Bone marrow aspirate smear — 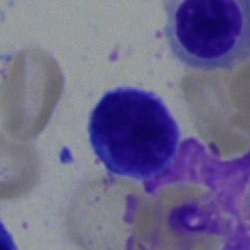 Lymphocyte.